MGG-stained · bone marrow smear · cropped around one cell: 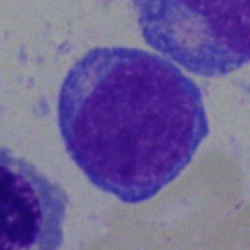
This is a lymphocyte.